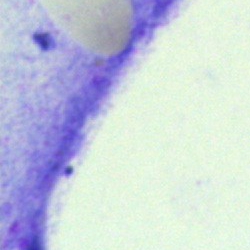 Cell at the center identified as an artefact.